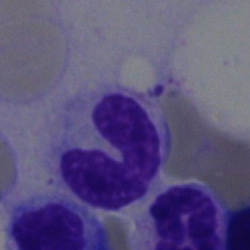Q: What is shown here?
A: A band-form neutrophil.